40× oil immersion · 250 by 250 pixels · bone marrow aspirate smear
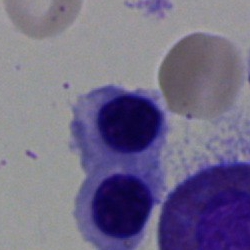

Specimen: bone marrow aspirate smear.
Classification: normoblast.
Lineage: erythroid.